Bone marrow aspirate smear. Cell of interest centered in the field — 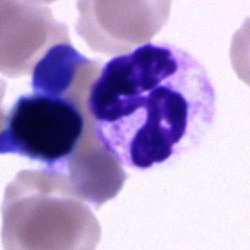
Q: Which cell type is shown here?
A: This is a segmented neutrophil.